250 by 250 pixels. Pappenheim-stained. Bone marrow aspirate smear — 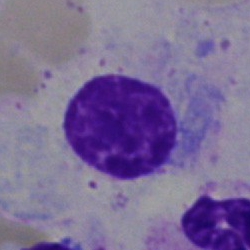 Morphology — artefact.